Bone marrow aspirate smear
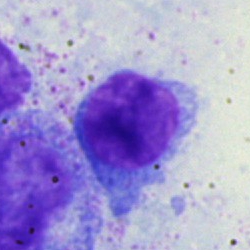
Cell — lymphocyte.